Bone marrow smear: 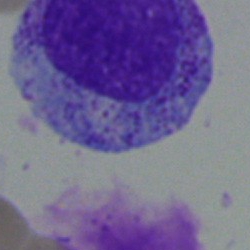

Q: Identify the cell.
A: This is a myelocyte.